Bone marrow aspirate smear:
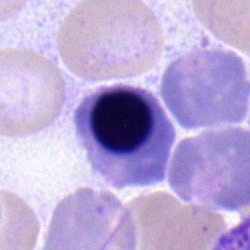A nucleated red blood cell.